Bone marrow aspirate smear: 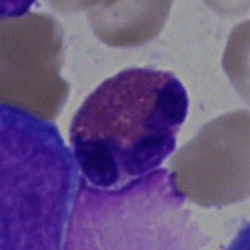
The cell shown is an eosinophilic granulocyte.